Bone marrow aspirate smear.
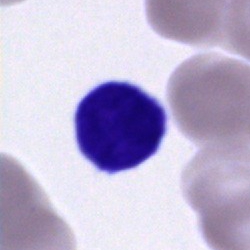The classification is lymphocyte.